Bone marrow smear; cell of interest centered in the field
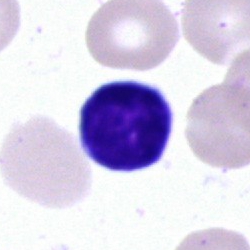
The cell is lymphocyte.